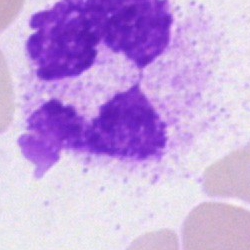

Showing an artifact.